Bone marrow aspirate smear:
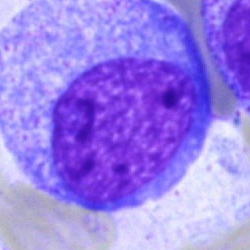Showing a progranulocyte.